Brightfield microscopy, 40× oil immersion · bone marrow aspirate smear
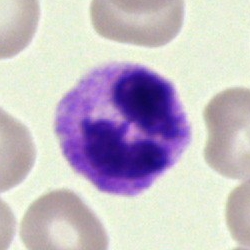Cell — segmented neutrophil.